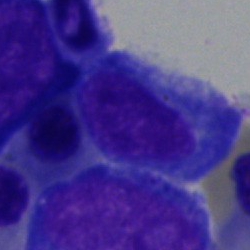Cell type — nucleated red cell.